Bone marrow aspirate smear · MGG-stained:
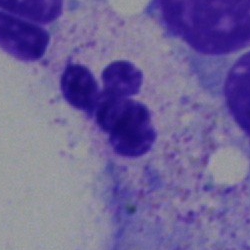Morphology — polymorphonuclear neutrophil.